Bone marrow aspirate smear. May-Grünwald-Giemsa/Pappenheim stain. 40× objective, oil immersion:
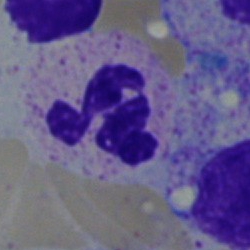Cell: segmented neutrophil.